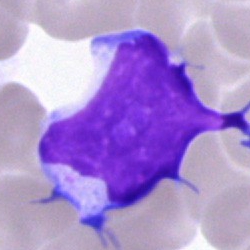 Artifact.